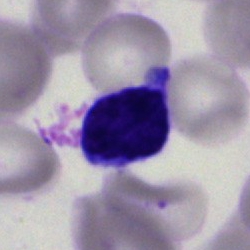Impression — lymphocyte.